Bone marrow aspirate smear. Cropped around one cell: 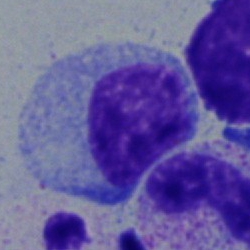Specimen: bone marrow smear.
Morphological class: myelocyte.